Peripheral blood film — 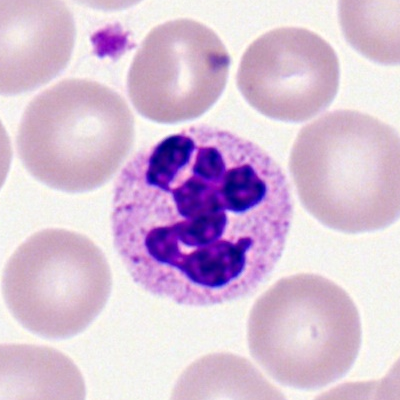Q: What is the morphological classification of this cell?
A: This is a segmented neutrophil.